Peripheral blood film.
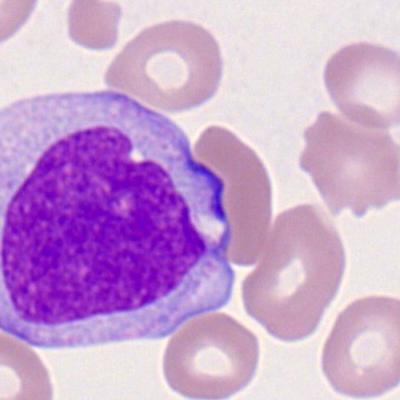 Morphological class: monoblast.